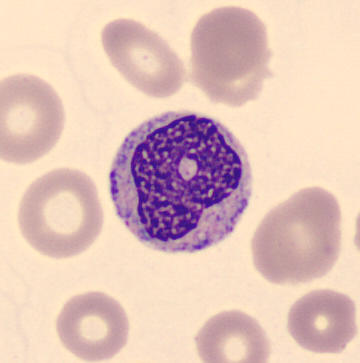 Classification: band neutrophil.